Bone marrow smear. 40× objective, oil immersion. 250×250: 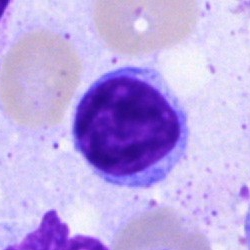Q: Which cell type is shown here?
A: Lymphocyte.